Bone marrow aspirate smear.
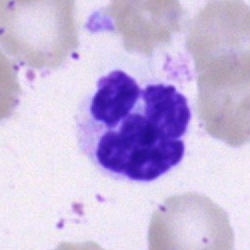
Cell type = segmented neutrophil.